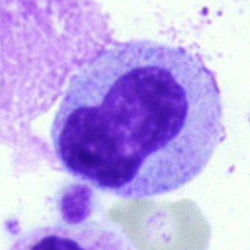
Morphology — stab cell.